40× oil immersion. May-Grünwald-Giemsa/Pappenheim stain. Bone marrow aspirate smear
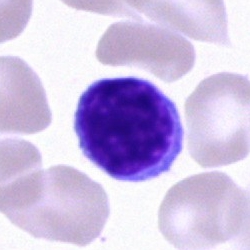Impression → lymphocyte.